MGG-stained. Bone marrow smear:
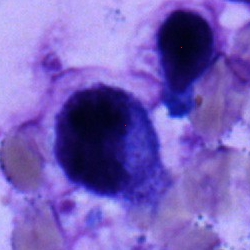Q: Which cell type is shown here?
A: It is a monocyte.